Field centered on one cell. Bone marrow smear: 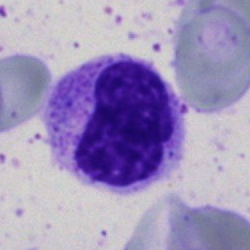
Cell: myelocyte.